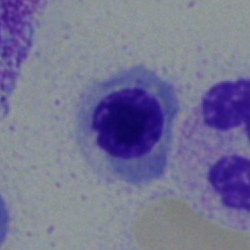

The cell is erythroblast.